Bone marrow aspirate smear:
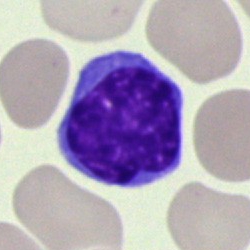
Specimen: bone marrow aspirate smear.
Cell: lymphocyte.